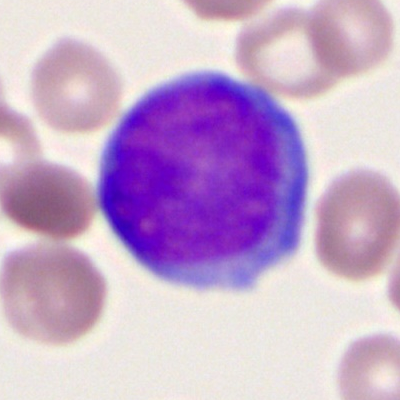

Single-cell crop from a peripheral blood smear: myeloblast.